Bone marrow aspirate smear; MGG-stained; 250×250 px:
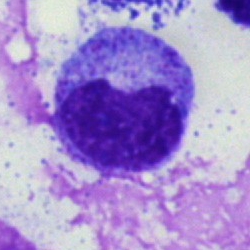
Specimen: bone marrow smear.
Morphological class: myelocyte.